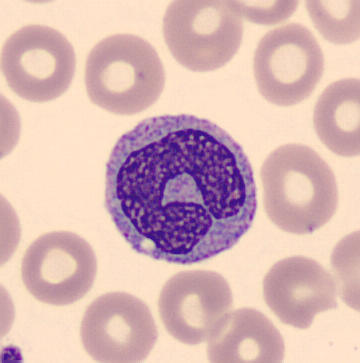
Morphology → monocyte.